Cell of interest centered in the field; bone marrow aspirate smear; May-Grünwald-Giemsa/Pappenheim stain
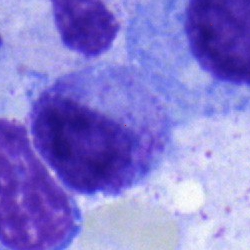 Specimen: bone marrow smear.
Classification: myelocyte.
Lineage: myeloid.